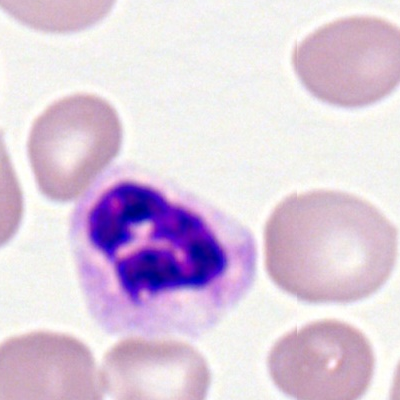 Q: Identify the cell.
A: A segmented neutrophil.